Brightfield microscopy, 40× oil immersion; Pappenheim-stained; bone marrow aspirate smear:
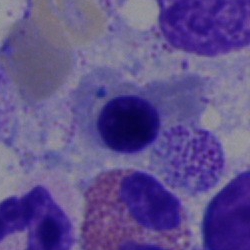 This is an erythroblast.